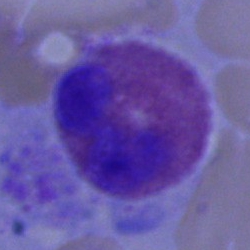
Bone marrow smear showing an eosinophil.